Bone marrow smear · 250×250:
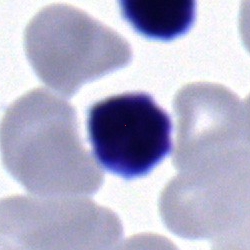The classification is lymphocyte.